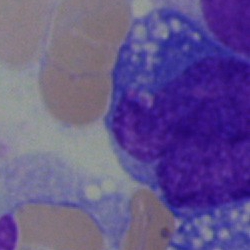 {"cell_type": "blast cell"}